Bone marrow aspirate smear:
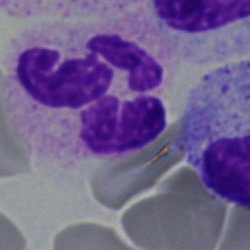Q: What cell is this?
A: Segmented neutrophil.